Bone marrow aspirate smear · cell of interest centered in the field.
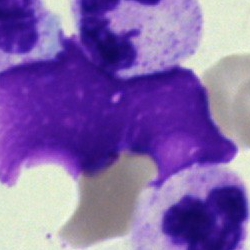 Impression → artefact.